Peripheral blood film.
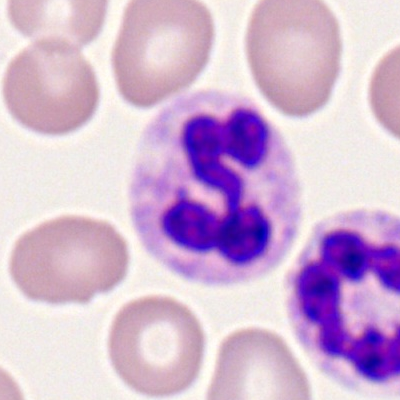
Specimen: peripheral blood smear.
Morphological class: segmented neutrophil.
Lineage: myeloid.